Bone marrow aspirate smear. May-Grünwald-Giemsa stain. 40× objective, oil immersion.
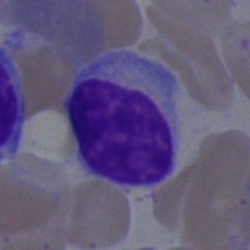A lymphocyte.